250 by 250 pixels · bone marrow aspirate smear · cropped around one cell — 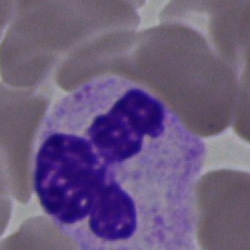 Q: What is shown here?
A: Polymorphonuclear neutrophil.